Bone marrow smear — 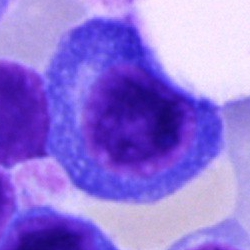 Showing a plasma cell.